Bone marrow smear. Single-cell crop.
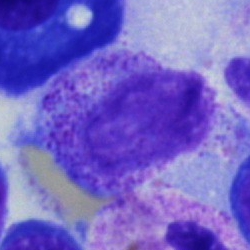
Impression → myelocyte.